Bone marrow smear:
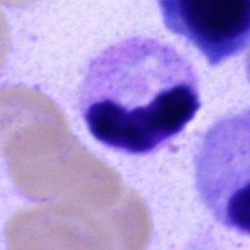

Specimen: bone marrow smear.
Morphological class: neutrophil (segmented).
Lineage: myeloid.